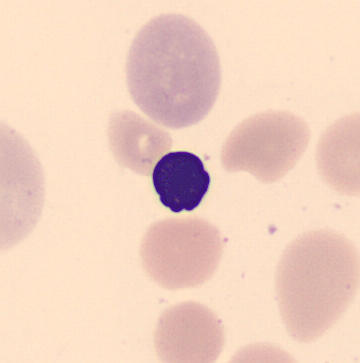Peripheral blood film.
Identified as a nucleated red blood cell.